Bone marrow aspirate smear · cell of interest centered in the field:
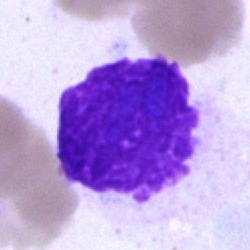
{"cell_type": "artefact"}